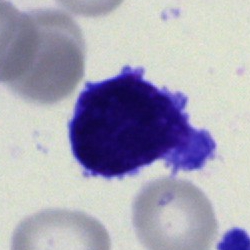A blast.